Bone marrow smear.
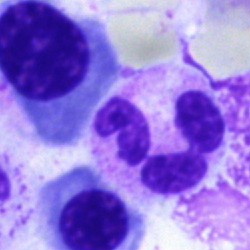
Morphology consistent with a basophil.